Bone marrow aspirate smear; 40× objective, oil immersion; cell of interest centered in the field: 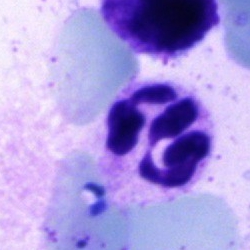 Neutrophil (segmented).